Bone marrow smear. May-Grünwald-Giemsa/Pappenheim stain: 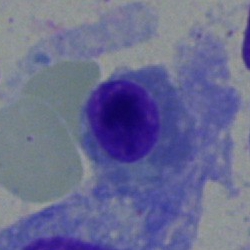

Specimen: bone marrow smear.
Cell: erythroblast.